Bone marrow smear; cropped around one cell.
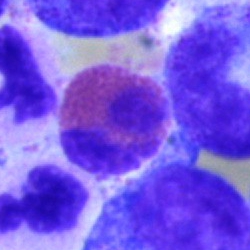

Morphology → eosinophil.